Bone marrow smear: 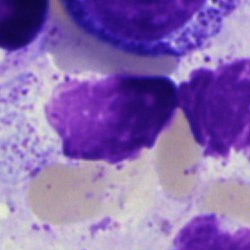
Specimen: bone marrow aspirate smear.
Classification: artifact.